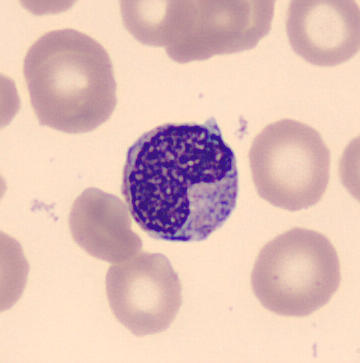
Specimen: peripheral blood film.
Classification: metamyelocyte.